Bone marrow smear
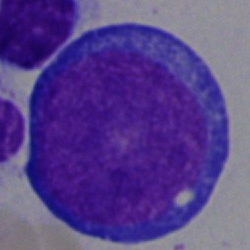

Cell — pronormoblast.